Bone marrow smear — 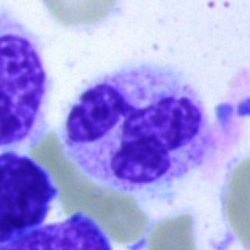
Morphology — segmented neutrophil.